Bone marrow smear: 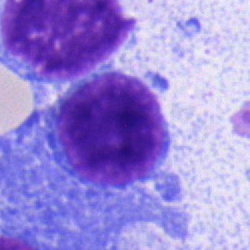Cell type — lymphocyte.